Bone marrow smear: 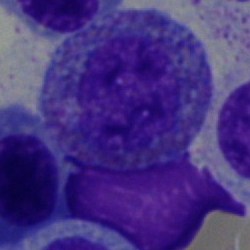

Cell type: eosinophil.